Bone marrow smear: 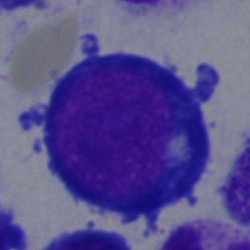

Cell — pronormoblast.